Single-cell crop; bone marrow aspirate smear — 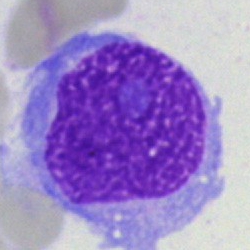

Cell type = blast.